Bone marrow smear; MGG-stained; cell of interest centered in the field.
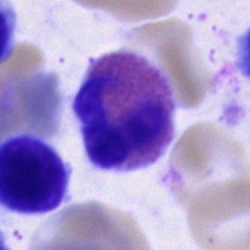Morphology → eosinophil.